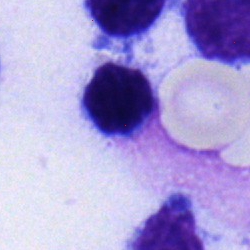 Cell type = lymphocyte.